MGG-stained; bone marrow aspirate smear
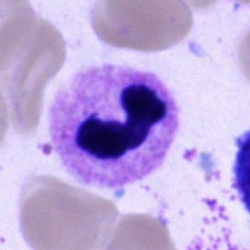

Specimen: bone marrow aspirate smear.
Classification: neutrophil (segmented).